Bone marrow aspirate smear — 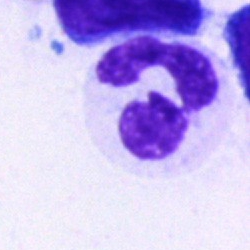

Q: Which cell type is shown here?
A: A segmented neutrophil.